M8 digital microscope (Precipoint), 100× oil immersion; peripheral blood film — 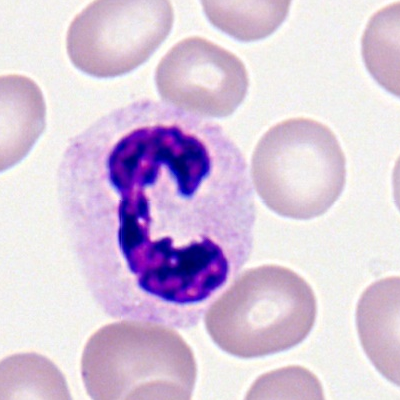 Impression — neutrophil (segmented).